Bone marrow smear
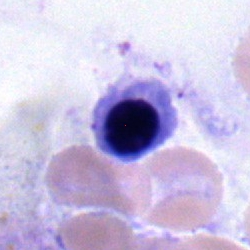

Specimen: bone marrow smear.
Cell type: erythroblast.
Lineage: erythroid.